Bone marrow smear · brightfield, 40× oil-immersion objective:
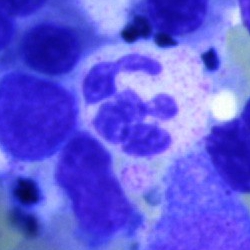The cell shown is a neutrophil (segmented).